Bone marrow smear · 40× oil immersion.
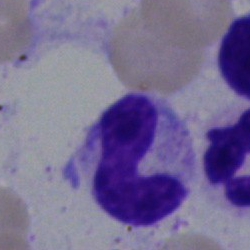

Cell: band-form neutrophil.